Bone marrow aspirate smear — 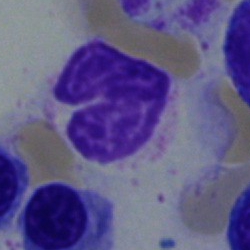
Morphological class — band neutrophil.